Bone marrow smear:
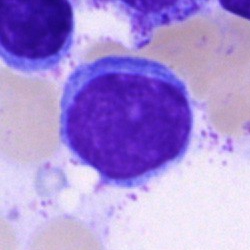Specimen: bone marrow aspirate smear.
Cell: lymphocyte.
Lineage: lymphoid.